May-Grünwald-Giemsa stain; bone marrow smear — 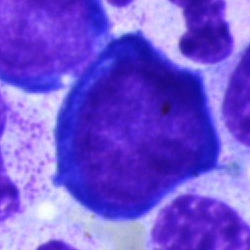
Q: What is the morphological classification of this cell?
A: It is a pronormoblast.